Bone marrow aspirate smear · brightfield, 40× oil-immersion objective
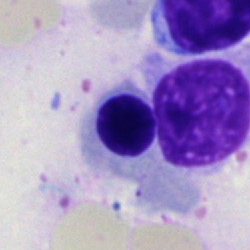

Classification = normoblast.